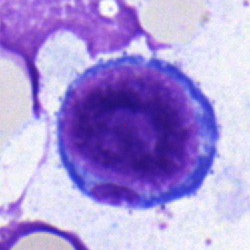Morphology — proerythroblast.